Bone marrow aspirate smear — 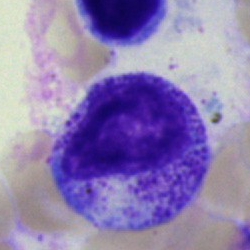{"cell_type": "myelocyte"}